Bone marrow smear
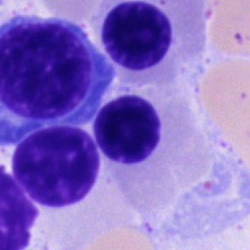

Q: Identify the cell.
A: A nucleated red blood cell.